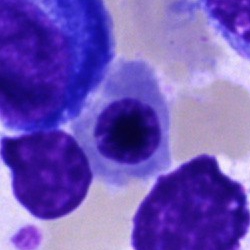Classification: normoblast.